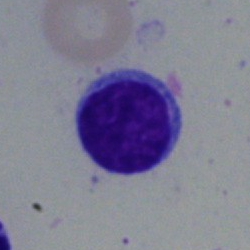
This is a lymphocyte.